Bone marrow smear · single-cell crop:
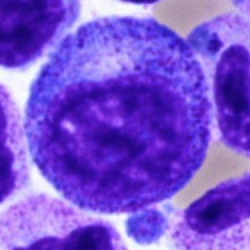 Q: Which cell type is shown here?
A: Promyelocyte.